Bone marrow smear:
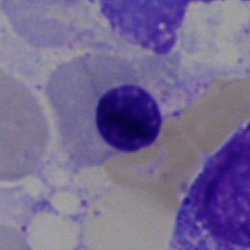
The cell shown is a normoblast.